Image size 250×250. Bone marrow aspirate smear
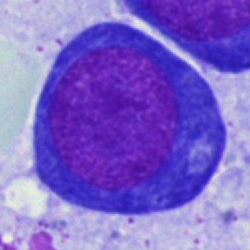 The morphological class is proerythroblast.